Bone marrow aspirate smear — 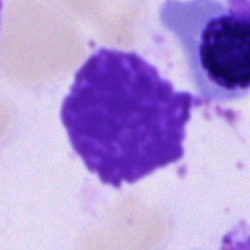

Morphology — artefact.